Bone marrow smear:
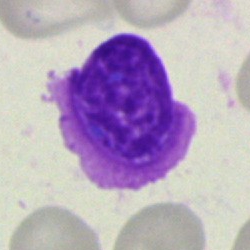

Classification — artifact.